Brightfield microscopy, 40× oil immersion. Field centered on one cell. Bone marrow smear: 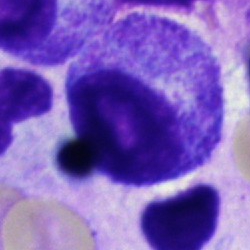
A myelocyte.